Brightfield, 40× oil-immersion objective; bone marrow smear; 250 by 250 pixels:
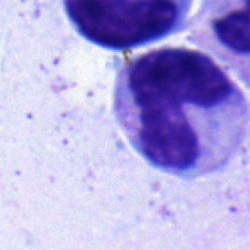

Showing a stab cell.